Bone marrow smear — 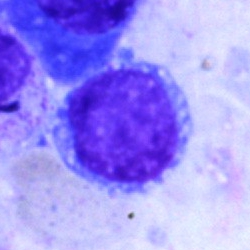
Cell at the center identified as a lymphocyte.